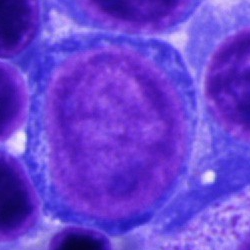

{"cell_type": "pronormoblast"}